Bone marrow smear · single-cell crop
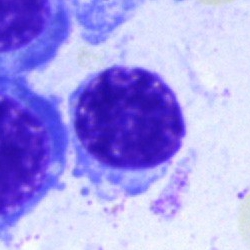 Classification = lymphocyte.